Single-cell crop · bone marrow aspirate smear:
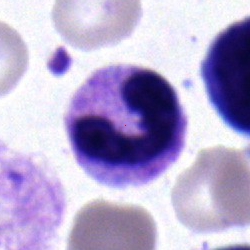 A polymorphonuclear neutrophil.